250×250; bone marrow smear — 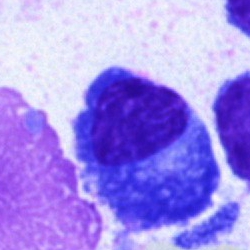
The cell is plasma cell.